Single-cell crop; bone marrow smear — 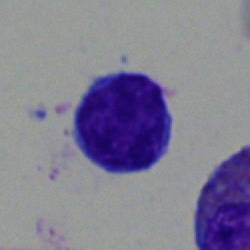 Impression — lymphocyte.